Brightfield microscopy, 40× oil immersion · bone marrow aspirate smear: 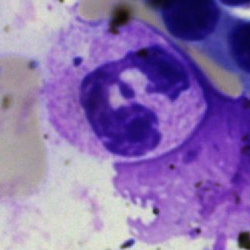Impression → segmented neutrophil.